Bone marrow smear — 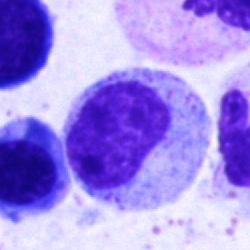
Specimen: bone marrow smear.
Morphological class: myelocyte.
Lineage: myeloid.